Cropped around one cell · bone marrow smear:
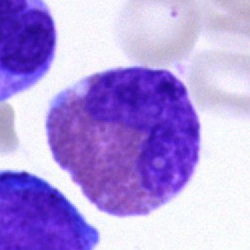
Morphology — eosinophil.